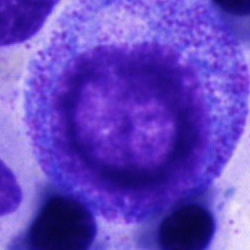 A progranulocyte.